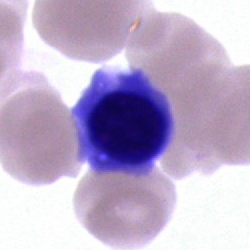{"cell_type": "nucleated red blood cell", "lineage": "erythroid"}